Pappenheim-stained; brightfield microscopy, 40× oil immersion; bone marrow smear
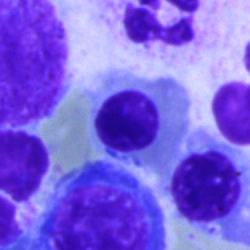 {"cell_type": "nucleated red blood cell", "lineage": "erythroid"}